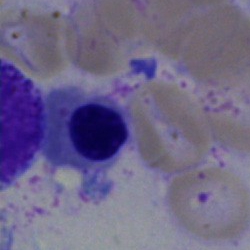

Morphology → nucleated red blood cell.